Bone marrow smear — 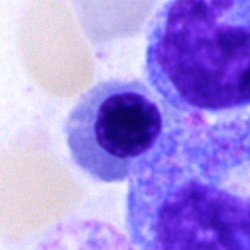 Classification: nucleated red cell.